Peripheral blood smear:
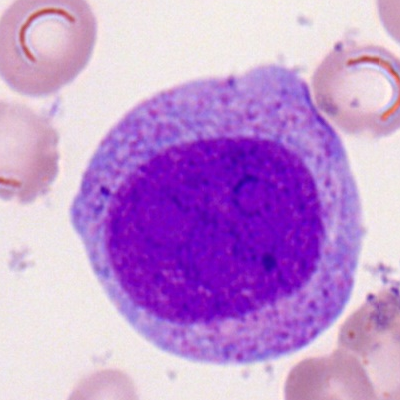

Classification — promyelocyte.